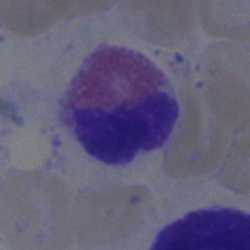
The cell shown is an eosinophil.